Bone marrow smear — 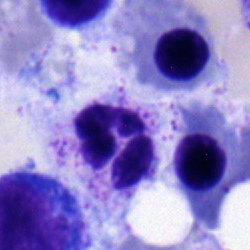
{"cell_type": "segmented neutrophil", "lineage": "myeloid"}